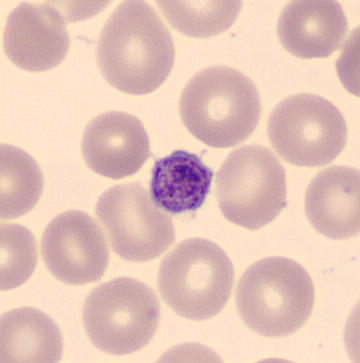 Preparation: Peripheral blood smear.
Morphology → thrombocyte.